Bone marrow aspirate smear:
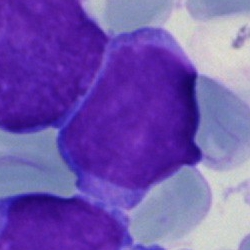
Q: Identify the cell.
A: A blast cell.